Bone marrow smear
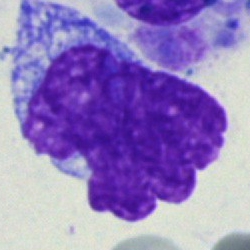Cell: artifact.